Brightfield microscopy, 40× oil immersion. Bone marrow aspirate smear. Pappenheim-stained.
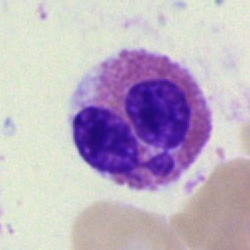

Q: Which cell type is shown here?
A: This is a basophilic granulocyte.